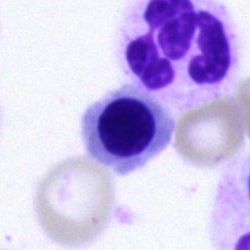
Specimen: bone marrow aspirate smear.
Cell type: erythroblast.